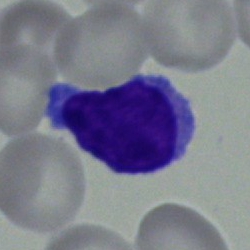 Lymphocyte.